Bone marrow smear:
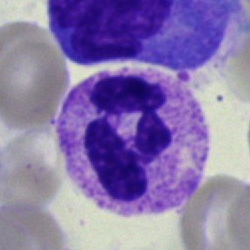The cell is polymorphonuclear neutrophil.